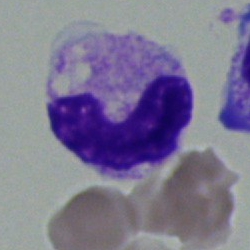{"cell_type": "neutrophil (band)"}